40× objective, oil immersion · bone marrow aspirate smear · Pappenheim-stained
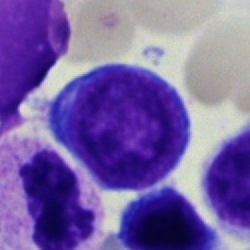
Morphological class = lymphocyte.